Bone marrow aspirate smear — 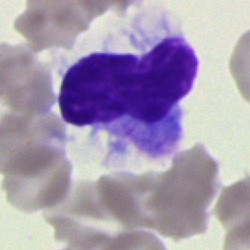
Classification = artifact.